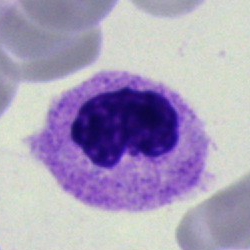Morphological class — neutrophil (band).